Peripheral blood film: 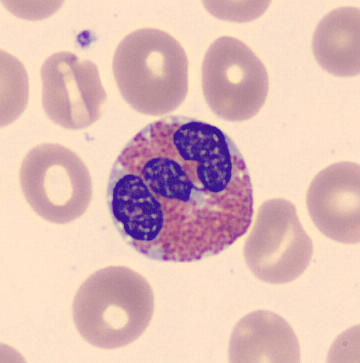

The classification is eosinophil.